Bone marrow aspirate smear: 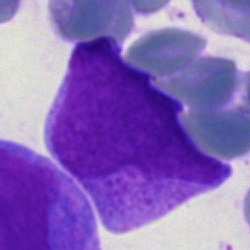
{"cell_type": "blast"}